Romanowsky-stained · brightfield, 100× oil-immersion objective · peripheral blood film:
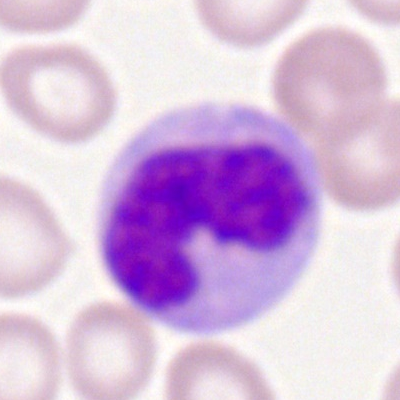

Q: Identify the cell.
A: This is a monocyte.